Bone marrow aspirate smear: 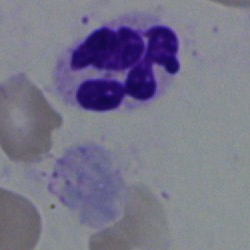The classification is neutrophil (segmented).